Bone marrow aspirate smear; Pappenheim-stained — 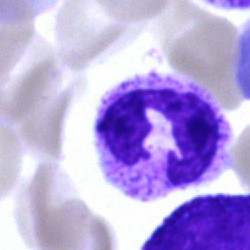

Cell — segmented neutrophil.